Peripheral blood smear: 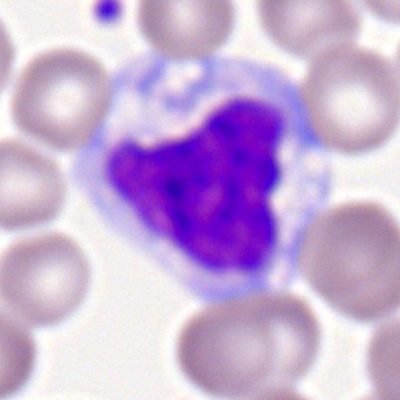

This is a monocyte.